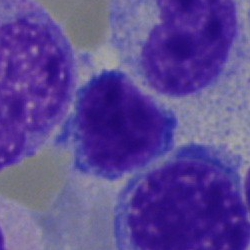

Specimen: bone marrow aspirate smear.
Morphological class: lymphocyte.